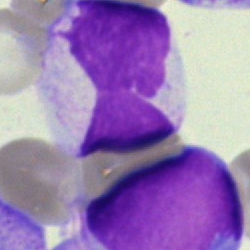

{"cell_type": "monocyte", "lineage": "myeloid"}